Peripheral blood smear
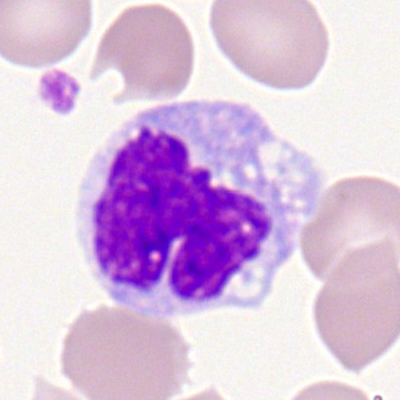

The cell is monocyte.